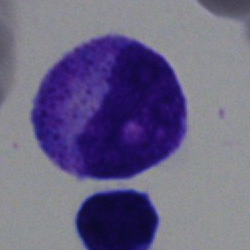
{"cell_type": "promyelocyte"}